40× oil immersion · bone marrow smear
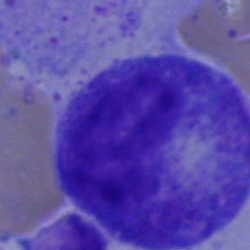Cell type = progranulocyte.